Bone marrow smear.
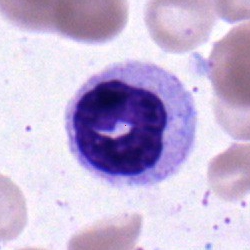Specimen: bone marrow aspirate smear.
Classification: neutrophil (segmented).
Lineage: myeloid.